Bone marrow smear. 250×250:
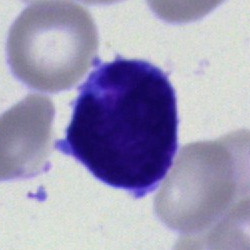
Specimen: bone marrow aspirate smear.
Cell: blast.